Peripheral blood film; 400×400 px: 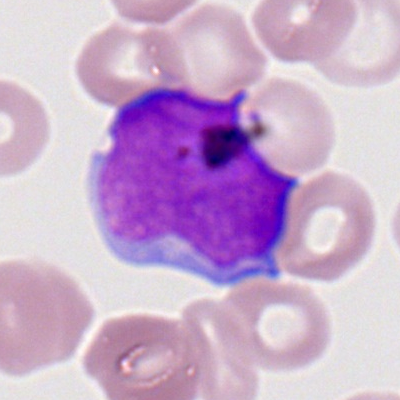 {"cell_type": "myeloid blast"}